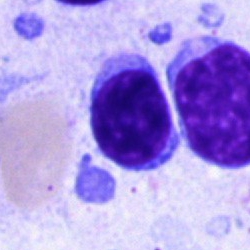The cell is lymphocyte.